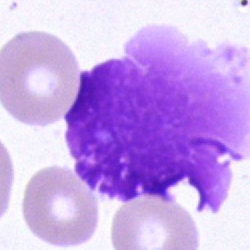 Specimen: bone marrow smear.
Cell type: artifact.